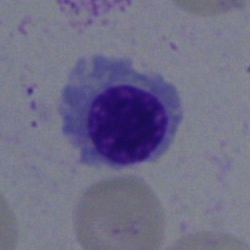

Cell: normoblast.